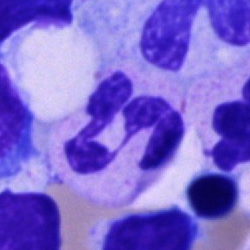 {"cell_type": "polymorphonuclear neutrophil", "lineage": "myeloid"}